Cropped around one cell. Bone marrow smear: 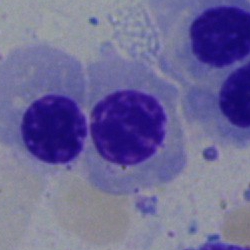

Q: What type of cell is this?
A: An erythroblast.